Peripheral blood smear; field centered on one cell: 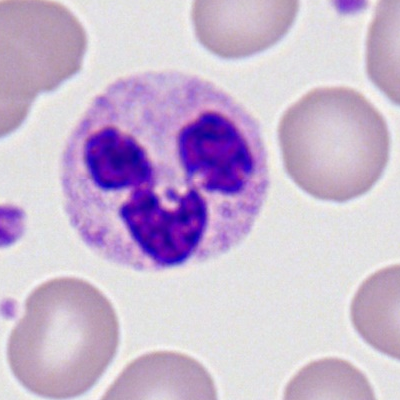Q: What is shown here?
A: A neutrophil (segmented).